Bone marrow smear — 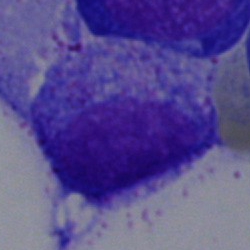 Showing a promyelocyte.